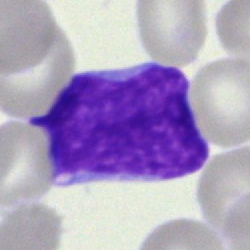Specimen: bone marrow aspirate smear.
Cell: blast.